Bone marrow aspirate smear — 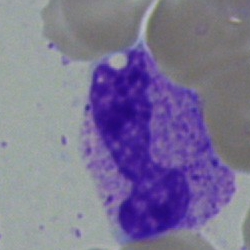Showing a band neutrophil.